Single-cell crop · bone marrow smear:
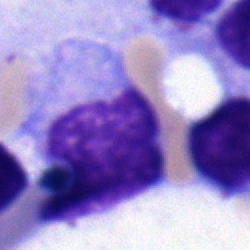 Morphology consistent with a monocyte.